Bone marrow aspirate smear.
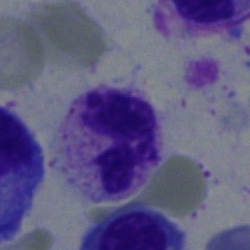The cell shown is a polymorphonuclear neutrophil.